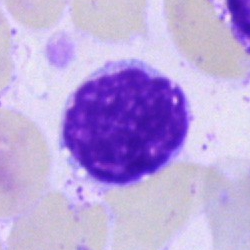

Specimen: bone marrow smear.
Morphological class: lymphocyte.
Lineage: lymphoid.